40× oil immersion · May-Grünwald-Giemsa/Pappenheim stain · bone marrow aspirate smear
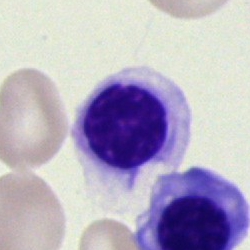 Cell type — normoblast.